Bone marrow smear — 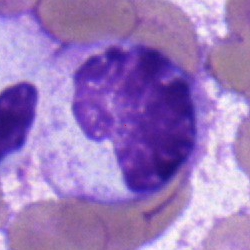Morphological class — metamyelocyte.